Peripheral blood film
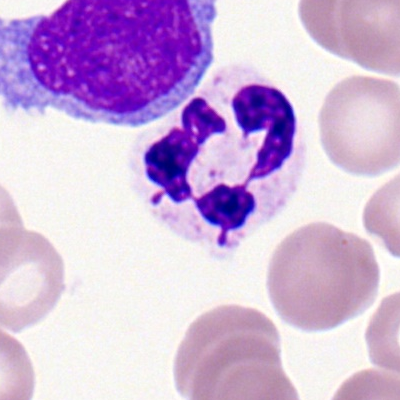

Segmented neutrophil.